Bone marrow aspirate smear:
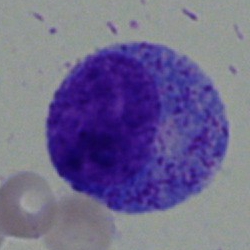 The classification is myelocyte.